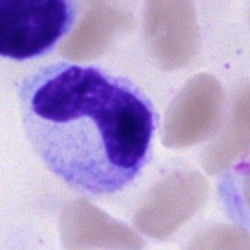Classification: stab cell.